Bone marrow aspirate smear · brightfield, 40× oil-immersion objective:
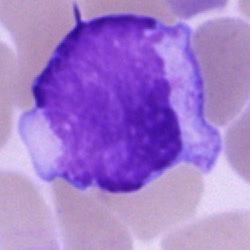

Morphology → unidentifiable cell.